Bone marrow smear:
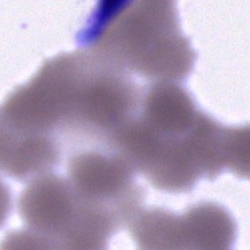Specimen: bone marrow smear.
Cell: artefact.